Bone marrow aspirate smear · single-cell crop
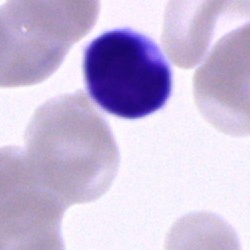 Morphology → lymphocyte.